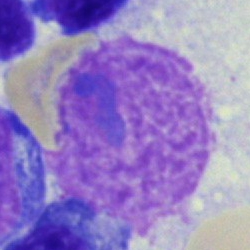
An artefact on a bone marrow smear.